Bone marrow aspirate smear; brightfield microscopy, 40× oil immersion:
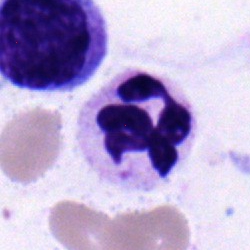
Q: What is shown here?
A: Neutrophil (segmented).